Peripheral blood smear:
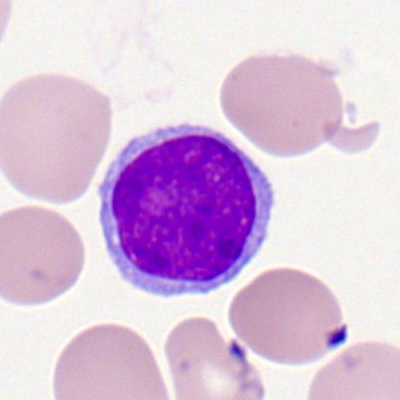
Morphology consistent with a lymphocyte.